MGG-stained; bone marrow aspirate smear
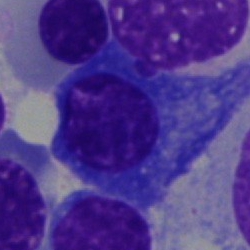Morphology consistent with a plasmacyte.